Bone marrow aspirate smear · cropped around one cell · May-Grünwald-Giemsa stain
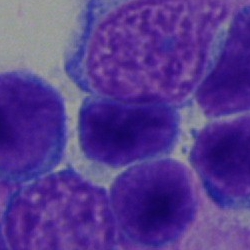
Cell at the center identified as a lymphocyte.